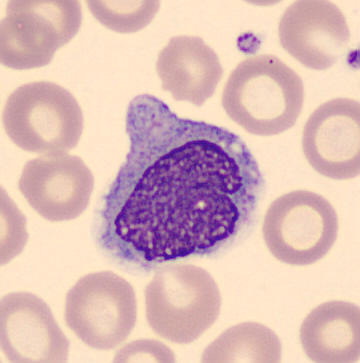The cell shown is a monocyte. Acquisition: Peripheral blood film.